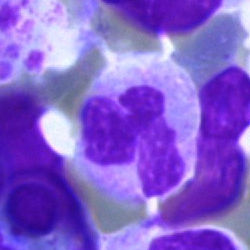

The classification is polymorphonuclear neutrophil.